Bone marrow smear · cell of interest centered in the field · 250×250 — 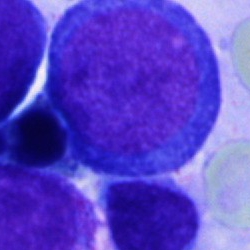This is a blast.